Brightfield microscopy, 40× oil immersion. Cell of interest centered in the field. Bone marrow aspirate smear: 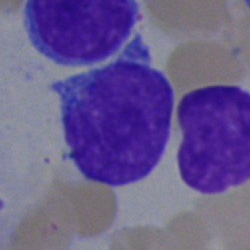 This is a lymphocyte.